MGG-stained. Bone marrow aspirate smear.
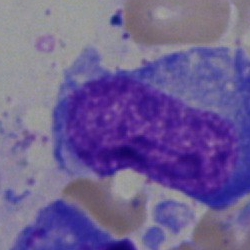
Q: What is the morphological classification of this cell?
A: This is a blast.